Bone marrow smear · image size 250×250 · field centered on one cell: 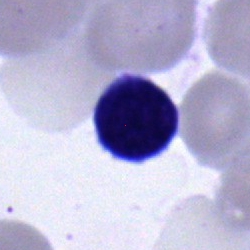Q: Identify the cell.
A: It is a lymphocyte.